Bone marrow aspirate smear — 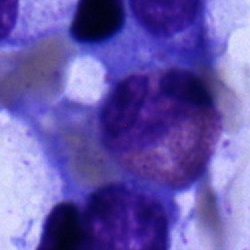
Specimen: bone marrow smear.
Cell type: eosinophil.
Lineage: myeloid.